Peripheral blood film — 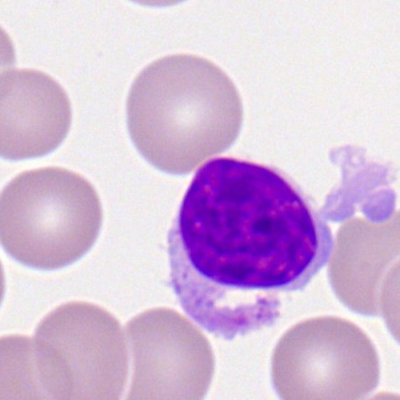
Cell at the center identified as a lymphocyte.